Bone marrow aspirate smear
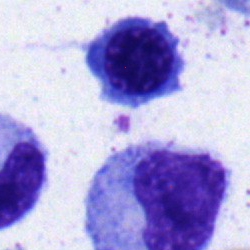Q: Which cell type is shown here?
A: It is a nucleated red blood cell.